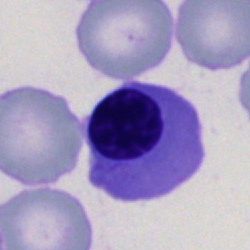

Impression → erythroblast.